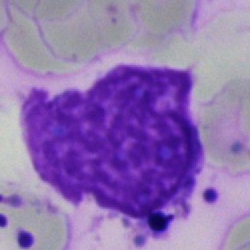Impression → artefact.